Bone marrow smear.
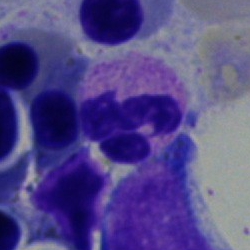Classification = neutrophil (segmented).